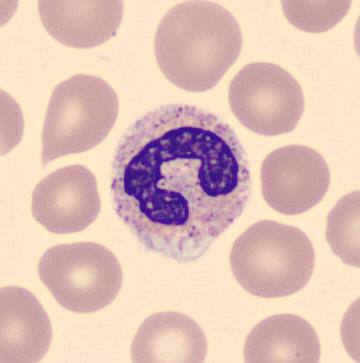

The classification is band-form neutrophil.
Peripheral blood smear.